Bone marrow smear:
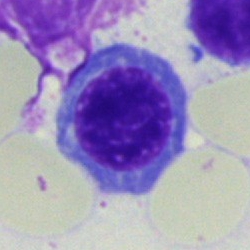 Specimen: bone marrow smear.
Cell: nucleated red cell.